Bone marrow smear:
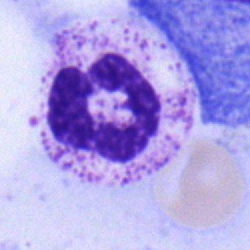{"cell_type": "polymorphonuclear neutrophil", "lineage": "myeloid"}